Bone marrow aspirate smear:
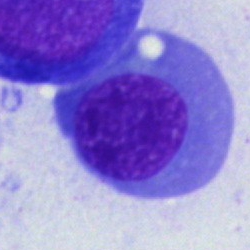
{"cell_type": "nucleated red blood cell", "lineage": "erythroid"}